40× objective, oil immersion. Bone marrow smear. MGG-stained: 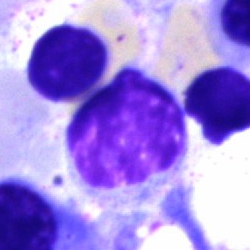
Morphological class: lymphocyte.